Bone marrow smear
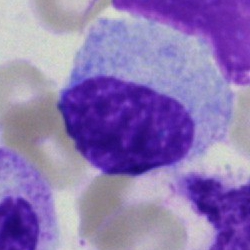
Q: Identify the cell.
A: This is a myelocyte.